May-Grünwald-Giemsa/Pappenheim stain · bone marrow aspirate smear: 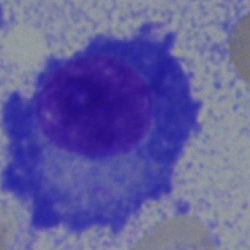
Morphology — plasmacyte.